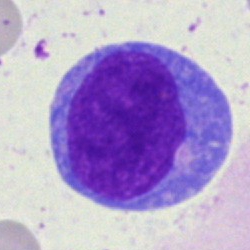

Cell — blast cell.